Bone marrow smear — 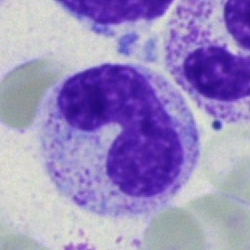

The morphological class is stab cell.